Peripheral blood film
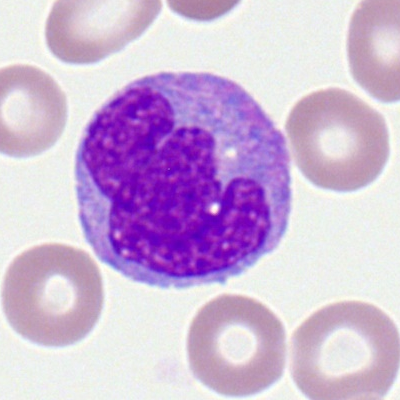 The morphological class is monocyte.